Bone marrow smear:
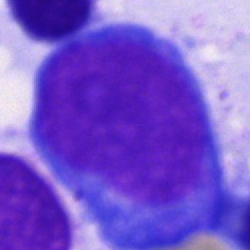
Showing a blast cell.